Image size 250×250 · bone marrow aspirate smear: 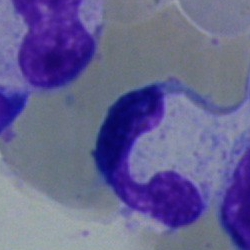
Morphology — polymorphonuclear neutrophil.